Bone marrow smear · Pappenheim-stained
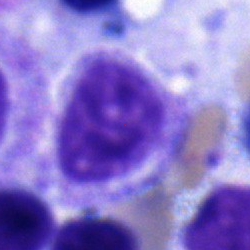The morphological class is myelocyte.